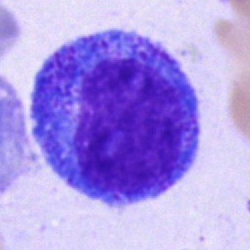
A progranulocyte.